Brightfield microscopy, 40× oil immersion. Bone marrow smear — 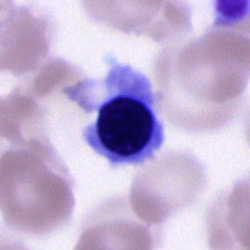 This is a nucleated red blood cell.